Pappenheim-stained. Bone marrow smear: 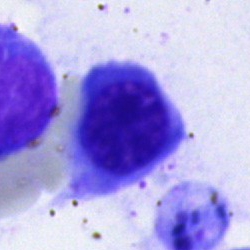Q: Which cell type is shown here?
A: It is a nucleated red blood cell.